May-Grünwald-Giemsa/Pappenheim stain. Bone marrow aspirate smear — 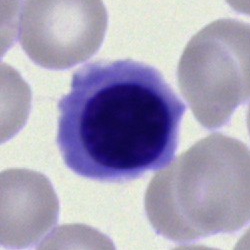
Erythroblast.